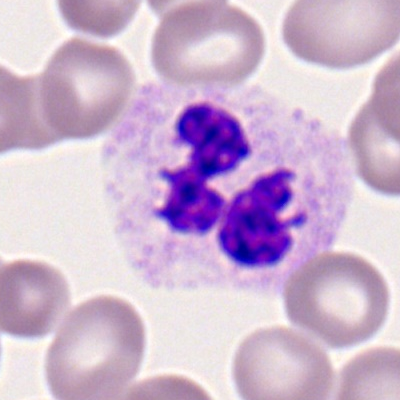
Cell type = polymorphonuclear neutrophil.